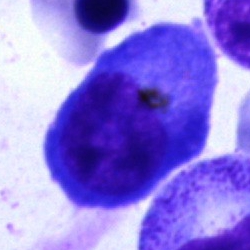

Cell — plasmacyte.